Bone marrow aspirate smear. Cropped around one cell: 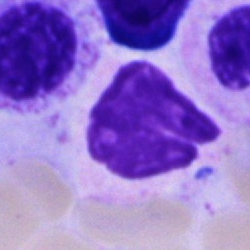 Q: What is the morphological classification of this cell?
A: Unidentifiable cell.